Single-cell crop · May-Grünwald-Giemsa/Pappenheim stain · bone marrow aspirate smear
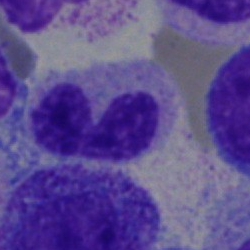
Specimen: bone marrow aspirate smear.
Classification: segmented neutrophil.
Lineage: myeloid.